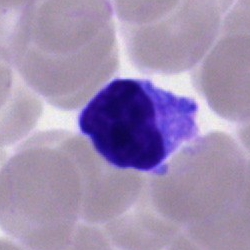{"cell_type": "lymphocyte", "lineage": "lymphoid"}